Bone marrow aspirate smear
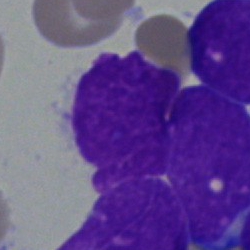Specimen: bone marrow aspirate smear.
Cell: blast.